250×250. Bone marrow aspirate smear. Field centered on one cell:
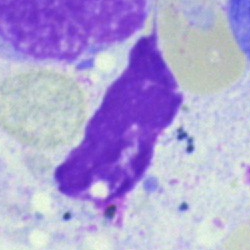
Classification: artifact.